Bone marrow aspirate smear: 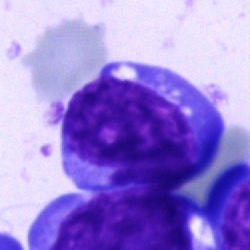

Morphology consistent with a blast.